Bone marrow aspirate smear:
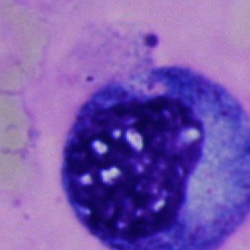
A progranulocyte.